Bone marrow smear.
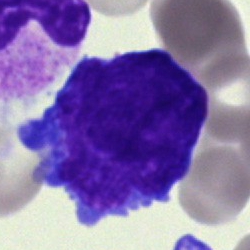Blast cell.